250×250. Bone marrow aspirate smear
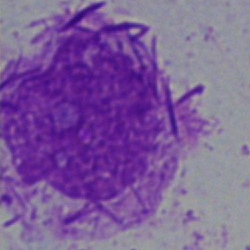
Cell type — faggot cell.